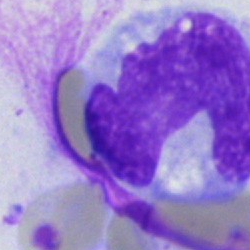 Morphology → neutrophil (band).